Bone marrow aspirate smear:
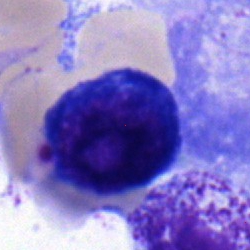 Q: What is the morphological classification of this cell?
A: This is a nucleated red cell.